Bone marrow smear; cropped around one cell; brightfield microscopy, 40× oil immersion.
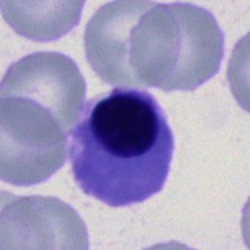 Cell type = nucleated red blood cell.